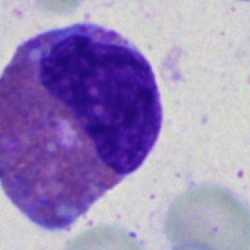
Specimen: bone marrow aspirate smear.
Morphological class: eosinophil.
Lineage: myeloid.